Bone marrow aspirate smear.
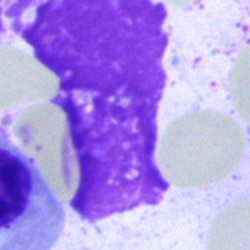 Classification: artefact.